Bone marrow aspirate smear — 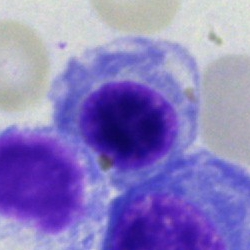Q: What is shown here?
A: A normoblast.